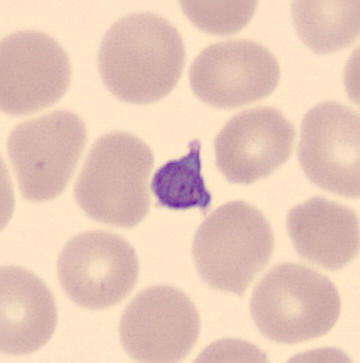
Acquisition: Peripheral blood smear; CellaVision DM96 digital cell image.
Morphology → platelet.